Bone marrow smear; 250×250 px: 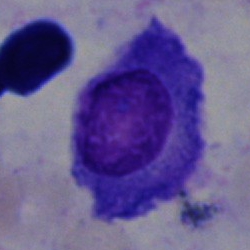

Morphology — plasmacyte.